Bone marrow smear: 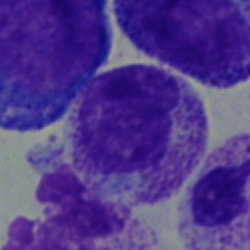
Cell: myelocyte.